Image size 250×250 · bone marrow aspirate smear.
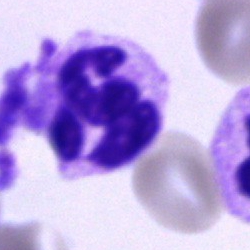
Q: What type of cell is this?
A: A segmented neutrophil.